Bone marrow aspirate smear: 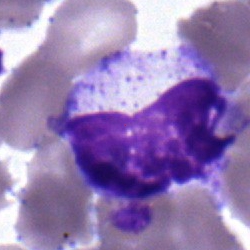

Specimen: bone marrow aspirate smear.
Classification: metamyelocyte.